Bone marrow smear; cropped around one cell:
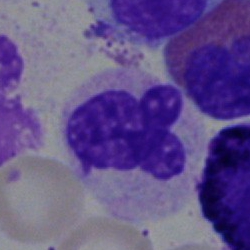
Q: What cell is this?
A: It is a segmented neutrophil.